Single-cell crop; bone marrow smear — 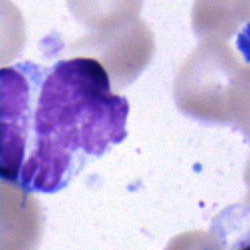Specimen: bone marrow smear.
Cell type: lymphocyte.